Bone marrow smear — 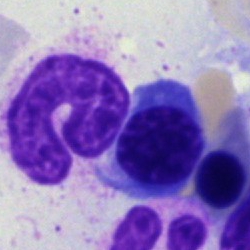
The cell is band neutrophil.